Bone marrow aspirate smear · cropped around one cell · image size 250×250.
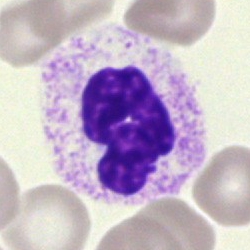
Impression — polymorphonuclear neutrophil.